250×250 px · 40× objective, oil immersion · bone marrow smear.
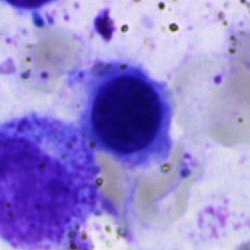
Specimen: bone marrow smear.
Morphological class: nucleated red blood cell.